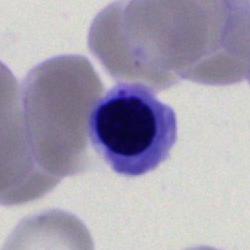

Bone marrow smear showing a nucleated red blood cell.